Bone marrow smear:
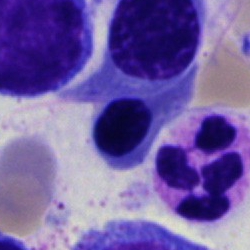 Cell = normoblast.